Image size 250×250. Bone marrow smear
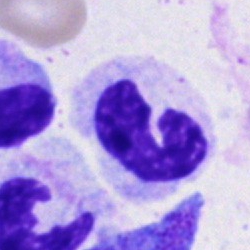Q: What type of cell is this?
A: Segmented neutrophil.